Bone marrow smear; 250×250; brightfield, 40× oil-immersion objective — 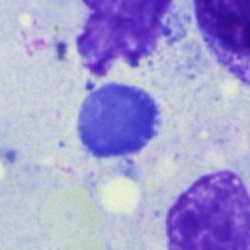 Cell at the center identified as an artifact.